Bone marrow aspirate smear:
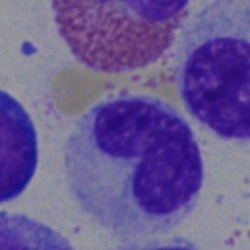
Cell: band-form neutrophil.